Peripheral blood film. 400×400 px.
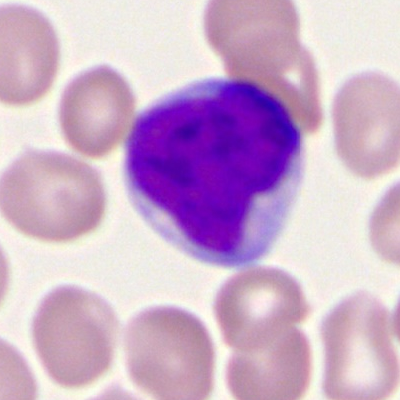
Q: What is shown here?
A: It is a myeloblast.